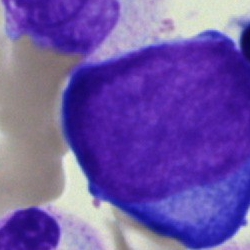 Q: What is shown here?
A: A pronormoblast.